Brightfield microscopy, 40× oil immersion. Bone marrow smear — 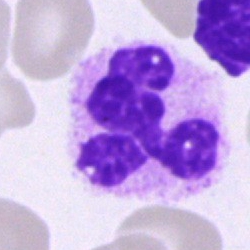
Classification = segmented neutrophil.